Bone marrow smear:
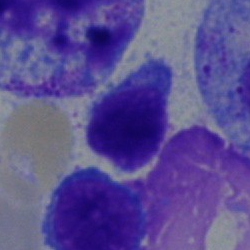Showing a lymphocyte.